Bone marrow smear · 40× objective, oil immersion.
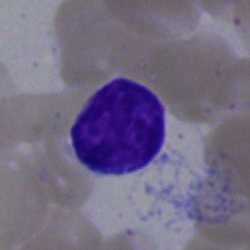Showing a lymphocyte.